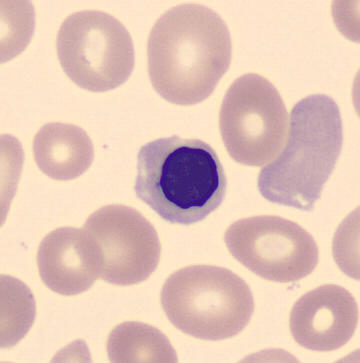

The cell shown is a normoblast.

Cell of interest centered in the field; image size 360×363; peripheral blood smear.